100× objective, oil immersion; peripheral blood smear — 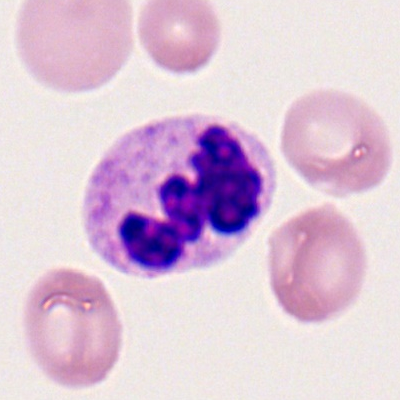
This is a polymorphonuclear neutrophil.